Brightfield microscopy, 40× oil immersion; bone marrow aspirate smear.
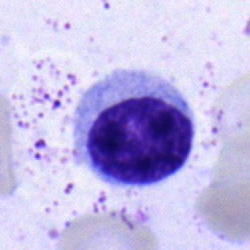
The cell shown is a myelocyte.